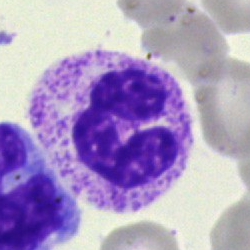

Morphological class: segmented neutrophil.